Bone marrow aspirate smear
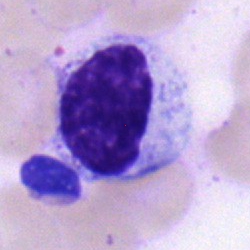 Morphology — monocyte.